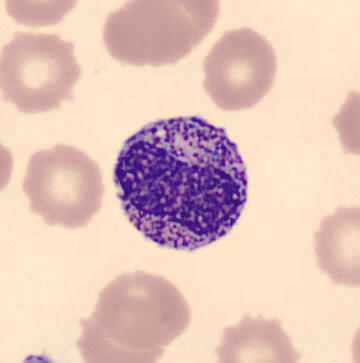

Identified as a metamyelocyte.
Peripheral blood film.